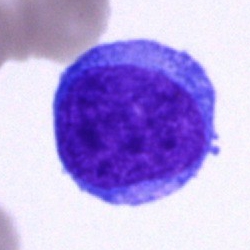
This is a blast.